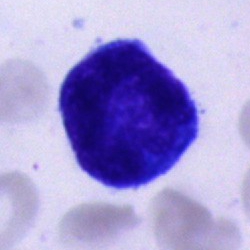An unidentifiable cell.